250×250 px. Bone marrow aspirate smear — 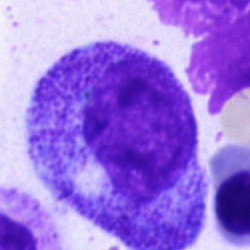

Progranulocyte.